Bone marrow smear:
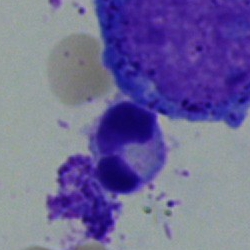

Specimen: bone marrow aspirate smear.
Cell type: artefact.